40× oil immersion · bone marrow aspirate smear.
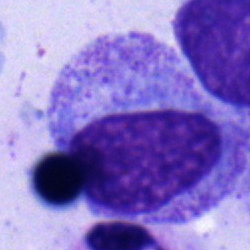Myelocyte.